Bone marrow aspirate smear — 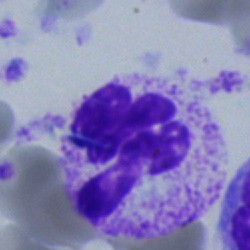 Showing a polymorphonuclear neutrophil.